Bone marrow aspirate smear. May-Grünwald-Giemsa/Pappenheim stain. Cell of interest centered in the field — 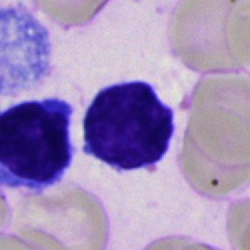

Cell at the center identified as a lymphocyte.